Bone marrow aspirate smear — 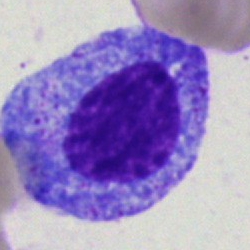

Cell at the center identified as a promyelocyte.